Bone marrow aspirate smear.
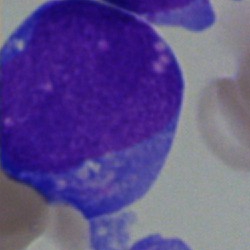
Showing a blast cell.